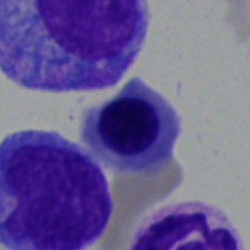 Classification: erythroblast.